Bone marrow smear
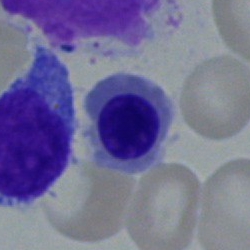
Q: Identify the cell.
A: Nucleated red cell.